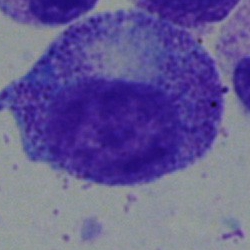 Q: Identify the cell.
A: This is a myelocyte.